Bone marrow aspirate smear
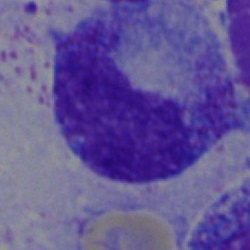Showing a promyelocyte.